Bone marrow aspirate smear
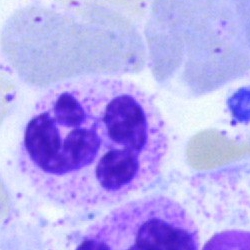{"cell_type": "segmented neutrophil"}